Bone marrow smear.
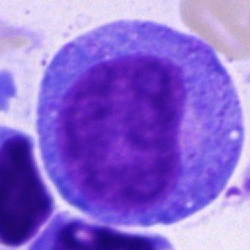Cell type: progranulocyte.